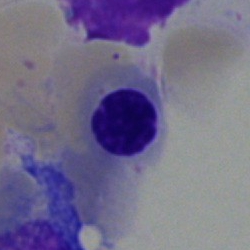

Morphology consistent with a normoblast.